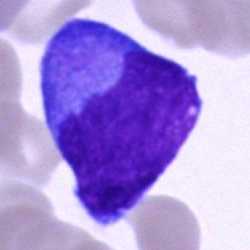The morphological class is blast cell.